Field centered on one cell; bone marrow smear
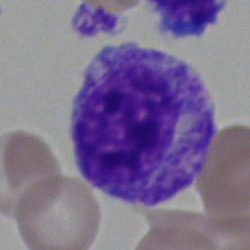

This is a myelocyte.